Bone marrow aspirate smear — 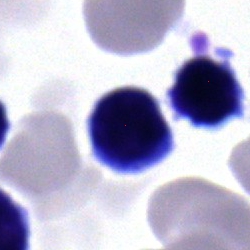

Morphological class: lymphocyte.